Pappenheim-stained; bone marrow aspirate smear.
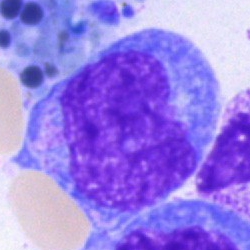The cell is blast.